Bone marrow smear. Brightfield, 40× oil-immersion objective. Single-cell crop.
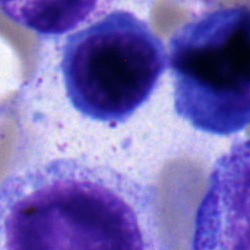Q: What is the morphological classification of this cell?
A: Nucleated red cell.